Bone marrow aspirate smear — 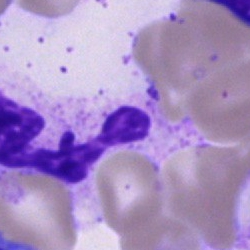The cell is segmented neutrophil.